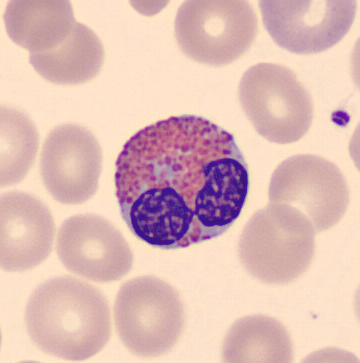

The cell shown is an eosinophilic granulocyte.

Image: Peripheral blood smear.